May-Grünwald-Giemsa/Pappenheim stain. Bone marrow smear:
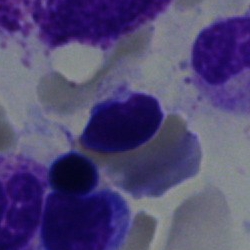 The cell shown is a lymphocyte.